Image size 250×250. 40× oil immersion. Bone marrow smear
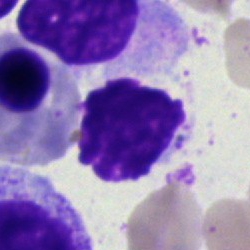
{"cell_type": "artifact"}